Bone marrow smear. Cropped around one cell:
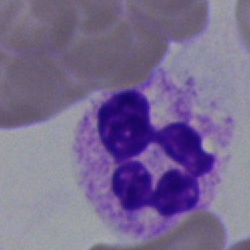 A polymorphonuclear neutrophil.